Image size 250×250. Cell of interest centered in the field. Bone marrow aspirate smear
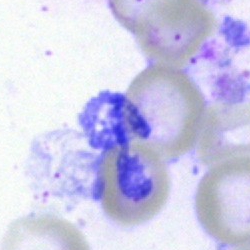Cell at the center identified as an artefact.